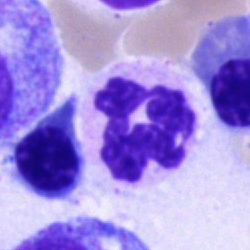 Showing a polymorphonuclear neutrophil.